Bone marrow smear
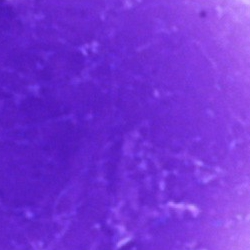An artefact.